Field centered on one cell · bone marrow smear · May-Grünwald-Giemsa stain: 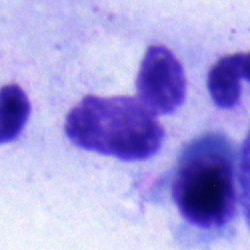{"cell_type": "segmented neutrophil"}